Bone marrow aspirate smear: 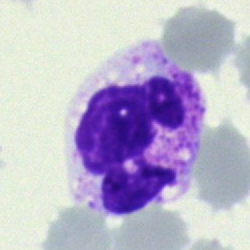 Impression — polymorphonuclear neutrophil.